Brightfield microscopy, 40× oil immersion. Bone marrow aspirate smear.
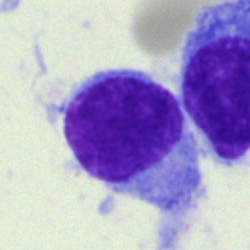

Cell: hairy cell.